Brightfield microscopy, 40× oil immersion · bone marrow aspirate smear
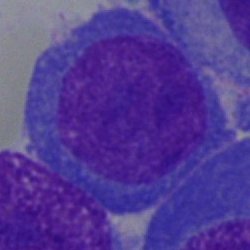 Cell — plasma cell.